Bone marrow aspirate smear: 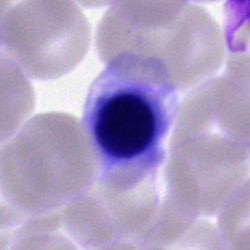

Showing a nucleated red cell.